250×250. Brightfield microscopy, 40× oil immersion. Bone marrow aspirate smear.
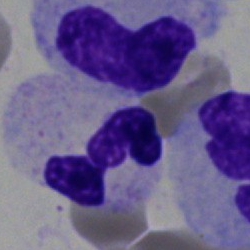

Q: What cell is this?
A: A neutrophil (segmented).